Peripheral blood smear
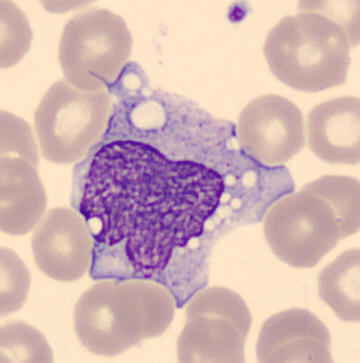 {"cell_type": "monocyte", "lineage": "myeloid"}